Peripheral blood smear
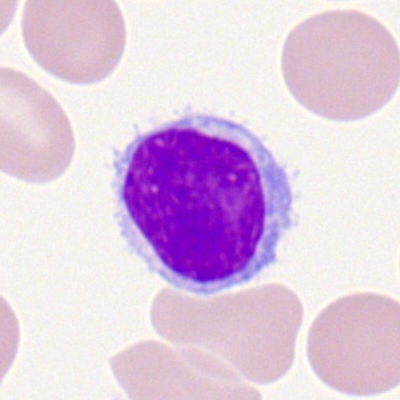

Cell — lymphocyte.